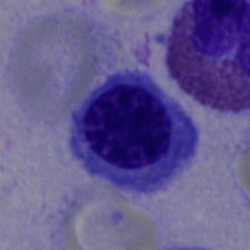

Impression — normoblast.